Bone marrow smear — 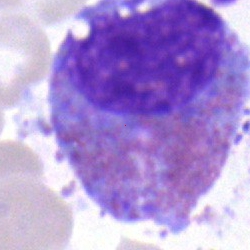Cell type = eosinophil.